Bone marrow aspirate smear: 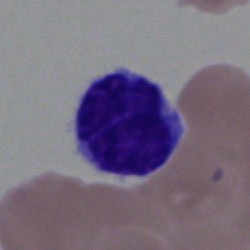 Showing a lymphocyte.